Image size 250×250 · single-cell crop · bone marrow smear:
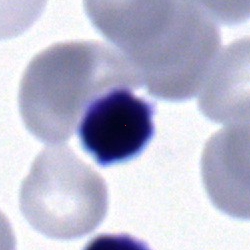Lymphocyte.